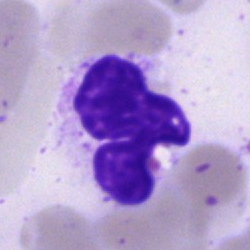
Impression → neutrophil (segmented).